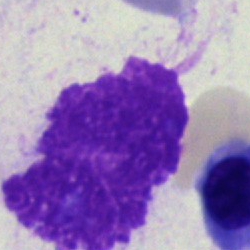 Single-cell crop from a bone marrow smear: artefact.